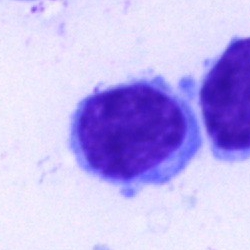Showing a lymphocyte.